Bone marrow aspirate smear — 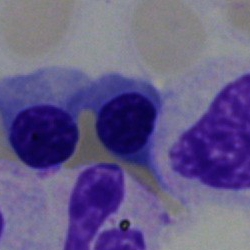
{"cell_type": "nucleated red blood cell"}